Brightfield, 40× oil-immersion objective · bone marrow smear.
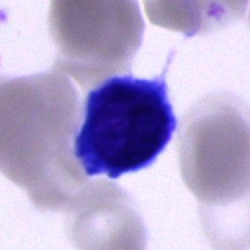

The cell type is unidentifiable cell.